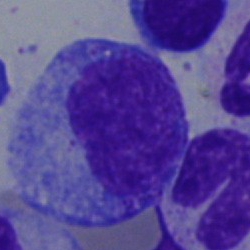 Morphology — progranulocyte.